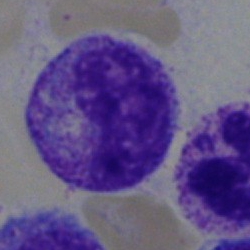{"cell_type": "metamyelocyte", "lineage": "myeloid"}